Bone marrow smear · 40× objective, oil immersion:
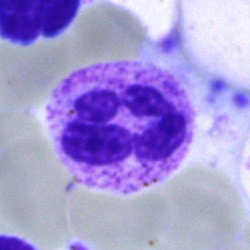This is a polymorphonuclear neutrophil.